250 by 250 pixels; May-Grünwald-Giemsa stain; bone marrow smear
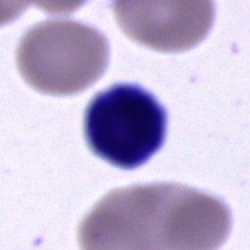

Q: What type of cell is this?
A: This is an unidentifiable cell.